Cropped around one cell · bone marrow aspirate smear: 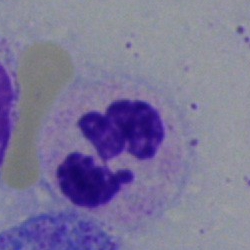
A neutrophil (segmented).